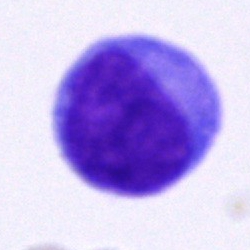

Morphological class = blast.